Bone marrow aspirate smear. Cell of interest centered in the field
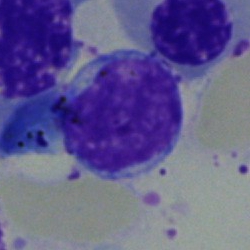

Showing a lymphocyte.